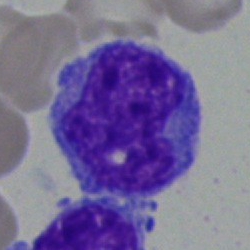 Classification — blast cell.